Brightfield microscopy, 40× oil immersion. Bone marrow aspirate smear: 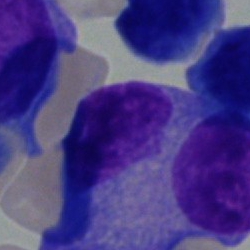Impression — plasmacyte.